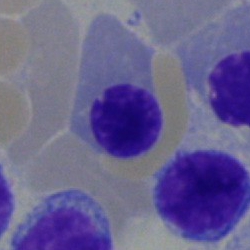

Q: What type of cell is this?
A: This is a nucleated red cell.